250 by 250 pixels. Bone marrow aspirate smear. Brightfield, 40× oil-immersion objective
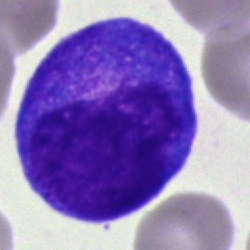The cell is progranulocyte.